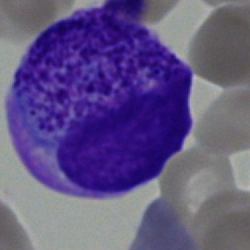A blast on a bone marrow smear.